Bone marrow aspirate smear: 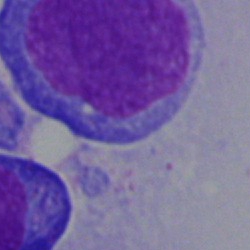

Cell = blast.